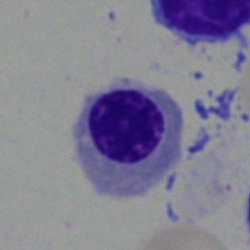

Cell at the center identified as a normoblast.